Bone marrow aspirate smear: 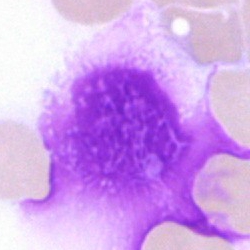
Morphology → artefact.